Bone marrow smear: 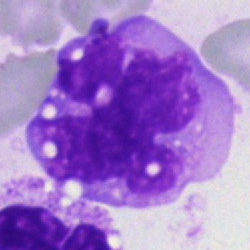 The cell shown is a monocyte.